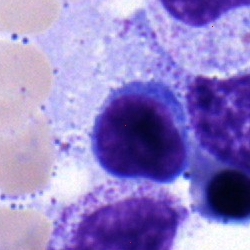 The cell shown is a lymphocyte.